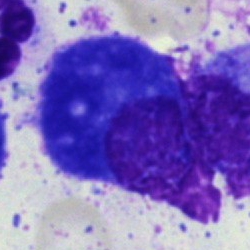

Morphological class: plasma cell.